Bone marrow aspirate smear · single-cell crop · MGG-stained — 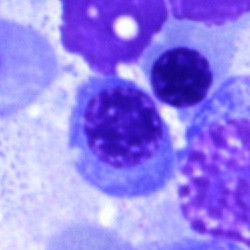Q: Which cell type is shown here?
A: Erythroblast.